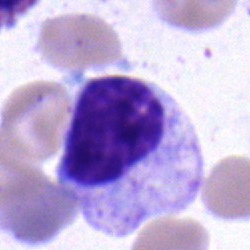
{"cell_type": "myelocyte"}